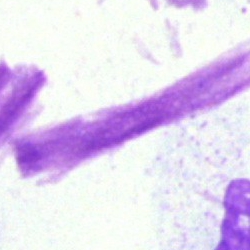 Q: What is shown here?
A: This is an artefact.